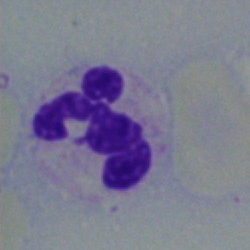The cell shown is a neutrophil (segmented).